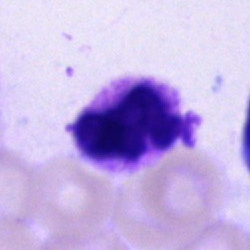This is a neutrophil (segmented).